Bone marrow smear — 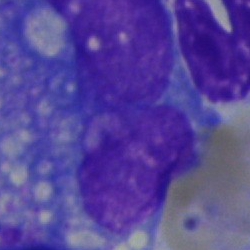

Q: Identify the cell.
A: It is a monocyte.